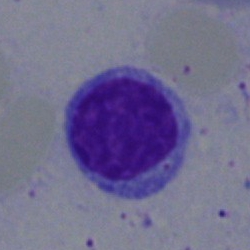
Morphology consistent with a lymphocyte.